Bone marrow smear: 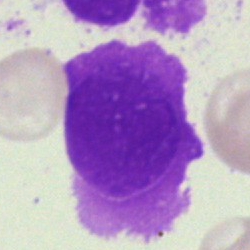

Cell type = artefact.